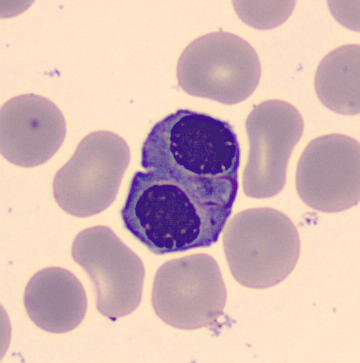

Image: Image size 360×363.
Specimen: peripheral blood film.
Cell type: normoblast.